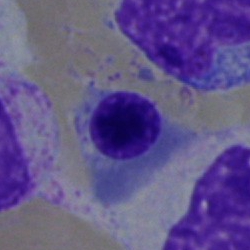
The cell type is nucleated red cell.